250×250 · bone marrow aspirate smear
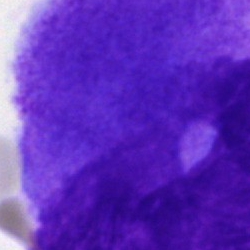 Morphology consistent with an artefact.